Bone marrow aspirate smear — 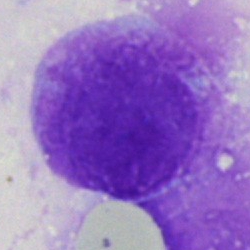
The cell is artefact.